Bone marrow smear — 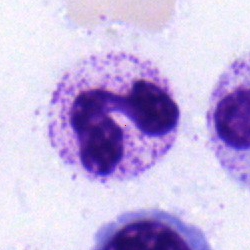The cell is neutrophil (segmented).